40× objective, oil immersion · bone marrow smear.
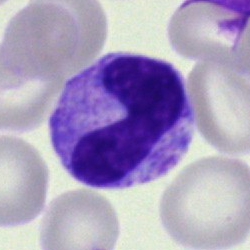

Cell = band-form neutrophil.